Peripheral blood smear; cell of interest centered in the field: 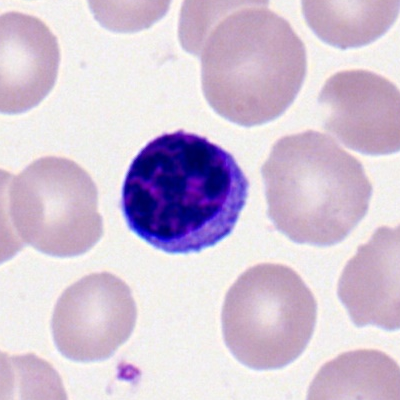 Q: Which cell type is shown here?
A: A typical lymphocyte.